400 by 400 pixels · peripheral blood film · brightfield, 100× oil-immersion objective.
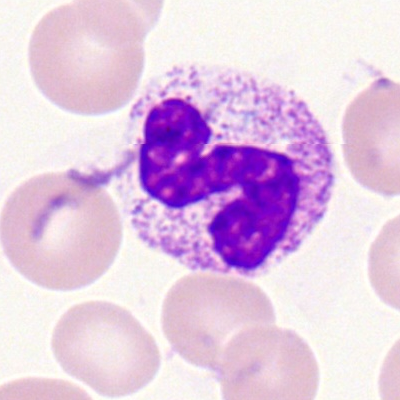

Morphological class = neutrophil (segmented).